Field centered on one cell · bone marrow smear: 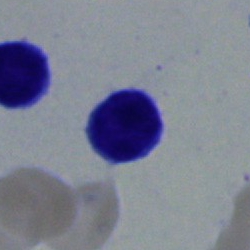 Q: What cell is this?
A: It is a lymphocyte.